Bone marrow smear; 40× objective, oil immersion:
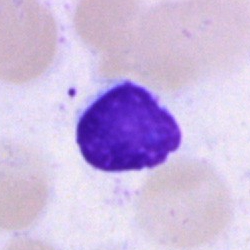
Morphology consistent with a lymphocyte.